Bone marrow smear
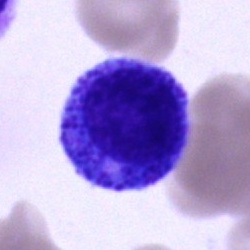

Cell type = progranulocyte.